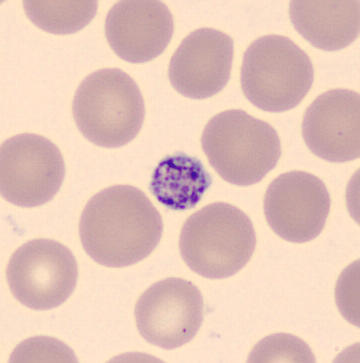Peripheral blood film; CellaVision DM96 digital cell image.
Q: What is this?
A: A platelet.